Bone marrow smear: 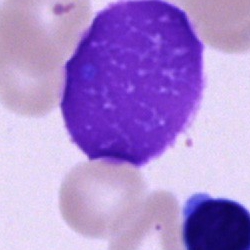The cell shown is an artifact.